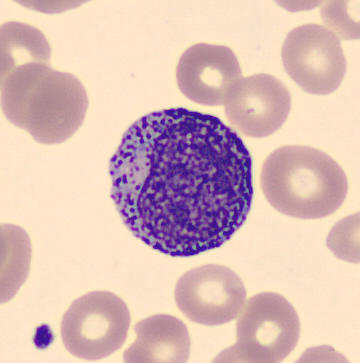
Morphology — promyelocyte. Peripheral blood film.